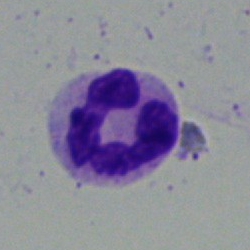

Cell at the center identified as a polymorphonuclear neutrophil.